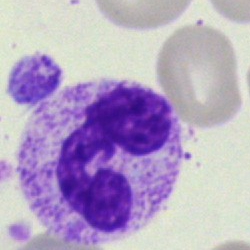 The morphological class is segmented neutrophil.